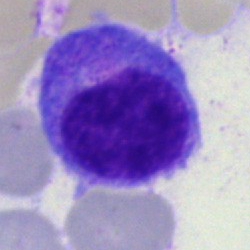This is a monocyte.